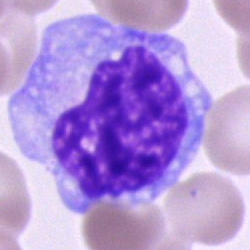
Classification: monocyte.